250×250 px. Bone marrow aspirate smear: 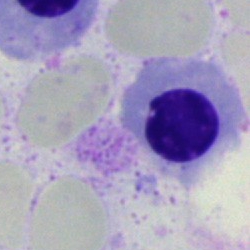
{"cell_type": "erythroblast", "lineage": "erythroid"}